Bone marrow smear: 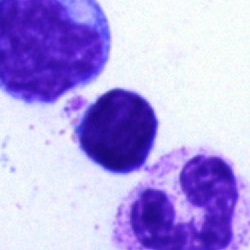
Lymphocyte.